Cell of interest centered in the field. 40× objective, oil immersion. Bone marrow aspirate smear:
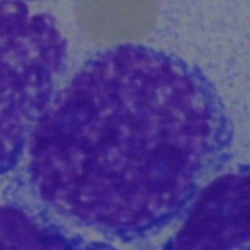

Specimen: bone marrow aspirate smear.
Classification: blast.